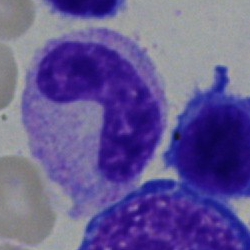 Q: What is the morphological classification of this cell?
A: A stab cell.